40× oil immersion · bone marrow smear: 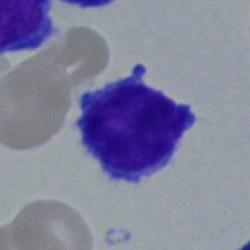 Lymphocyte.